Bone marrow aspirate smear — 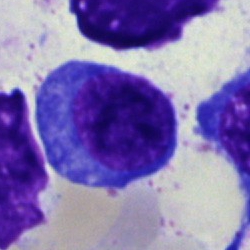 Specimen: bone marrow aspirate smear.
Cell: normoblast.
Lineage: erythroid.